Bone marrow aspirate smear: 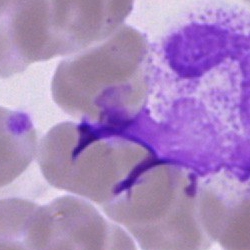

Specimen: bone marrow smear.
Cell: artifact.